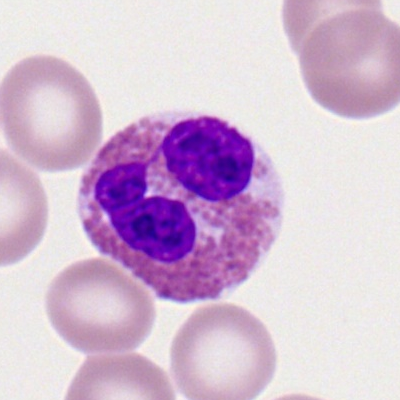
This is an eosinophil.